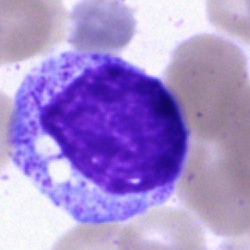 Impression — promyelocyte.